Bone marrow smear; brightfield, 40× oil-immersion objective; 250×250 px:
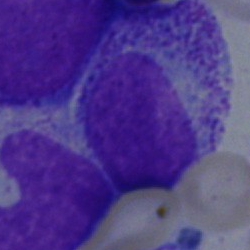 Morphology consistent with a myelocyte.